40× oil immersion · bone marrow smear: 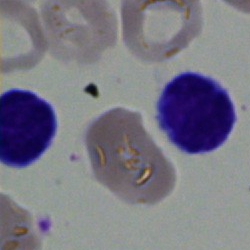

Q: What is shown here?
A: Lymphocyte.